Bone marrow aspirate smear. Image size 250×250:
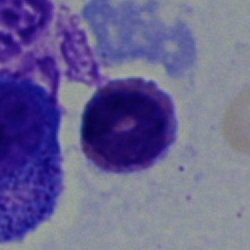 Morphology consistent with an eosinophilic granulocyte.